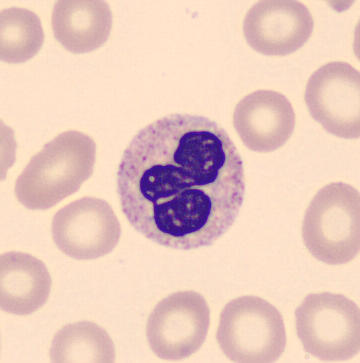Preparation: Peripheral blood smear.

This is a polymorphonuclear neutrophil.